Bone marrow aspirate smear:
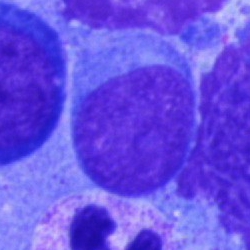

Classification = blast.